250 by 250 pixels; bone marrow smear — 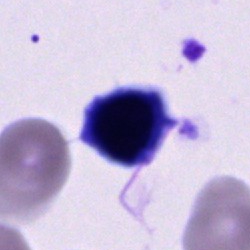
An unidentifiable cell.